Bone marrow smear: 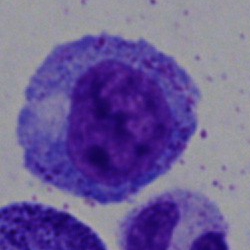
Impression — promyelocyte.